May-Grünwald-Giemsa stain; bone marrow aspirate smear:
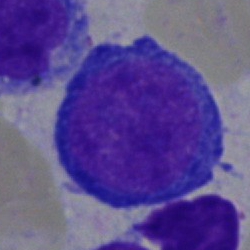 Morphological class = proerythroblast.